Bone marrow smear:
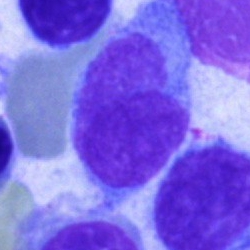

A hairy cell.